Bone marrow aspirate smear:
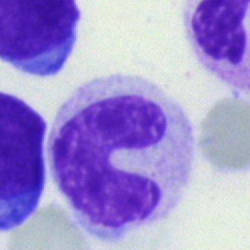

{"cell_type": "band-form neutrophil", "lineage": "myeloid"}